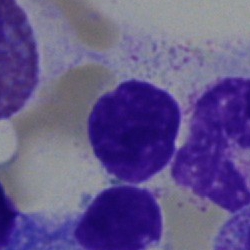
Q: What type of cell is this?
A: Lymphocyte.